Peripheral blood smear; Romanowsky-type stain — 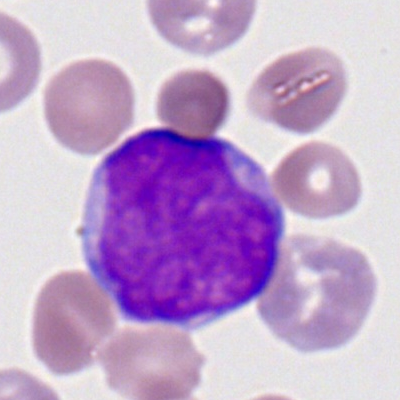 Cell type = myeloblast.